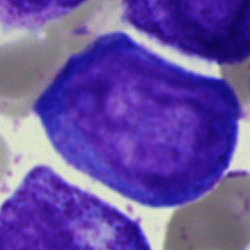The morphological class is blast.